Brightfield, 40× oil-immersion objective. Bone marrow aspirate smear. Image size 250×250 — 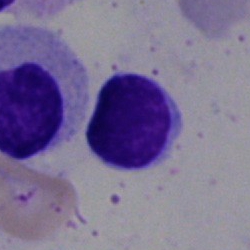 A lymphocyte.